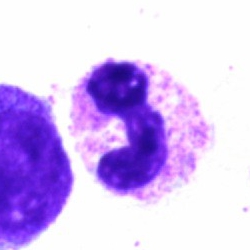
Cell at the center identified as a segmented neutrophil.